Peripheral blood film:
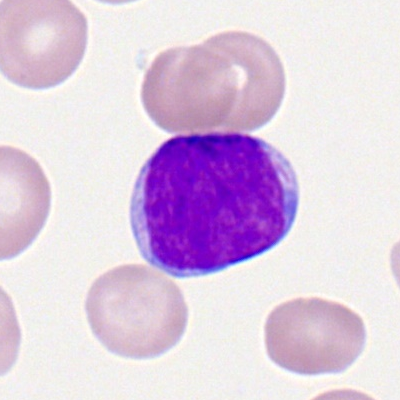
The cell is lymphocyte.